Bone marrow aspirate smear. 40× oil immersion.
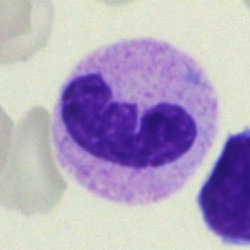Band-form neutrophil.